Bone marrow aspirate smear · 250×250:
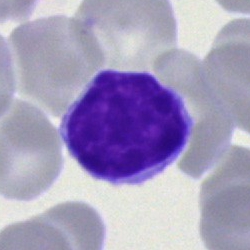

Morphology consistent with a lymphocyte.